250×250 · May-Grünwald-Giemsa/Pappenheim stain · bone marrow aspirate smear — 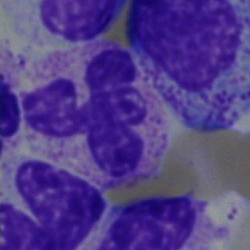 Specimen: bone marrow smear.
Morphological class: segmented neutrophil.